Cropped around one cell; peripheral blood film:
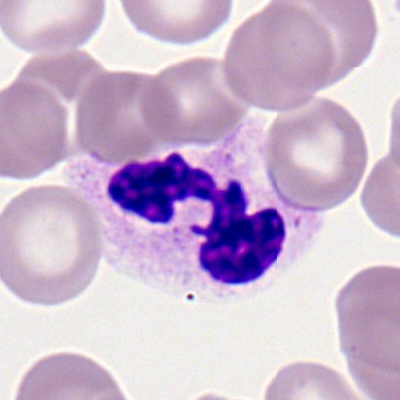
Morphology — neutrophil (segmented).